Bone marrow smear — 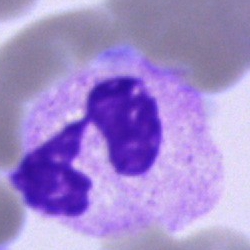
Q: Identify the cell.
A: It is a neutrophil (segmented).